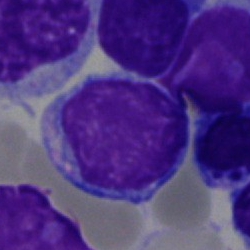Q: Which cell type is shown here?
A: It is a lymphocyte.